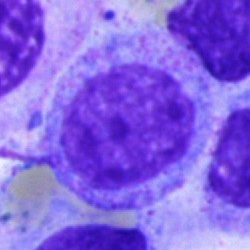

Morphological class — myelocyte.